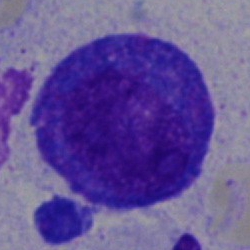
Q: Identify the cell.
A: It is a progranulocyte.